Bone marrow aspirate smear. May-Grünwald-Giemsa/Pappenheim stain. 250×250
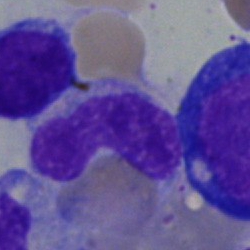 Cell — band-form neutrophil.